Bone marrow smear — 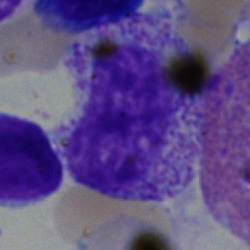Showing a myelocyte.